Bone marrow smear.
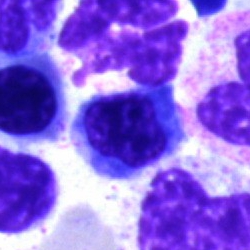Specimen: bone marrow aspirate smear.
Cell: nucleated red blood cell.